Bone marrow aspirate smear: 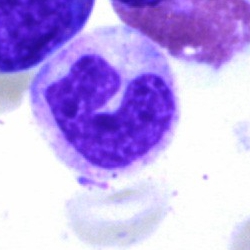Q: What cell is this?
A: It is a neutrophil (segmented).